Bone marrow aspirate smear: 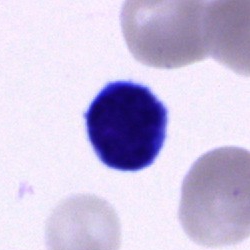Q: What is shown here?
A: It is an unidentifiable cell.